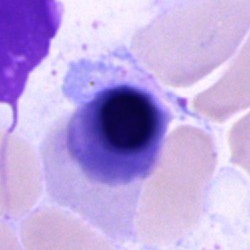

Q: What type of cell is this?
A: Nucleated red cell.